Bone marrow smear
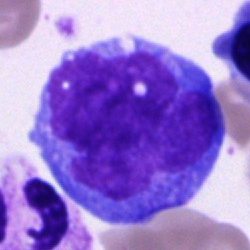
Cell: monocyte.